Bone marrow smear.
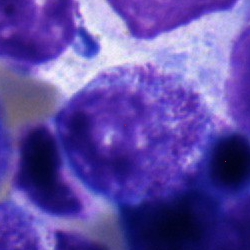
Morphology consistent with a progranulocyte.